May-Grünwald-Giemsa/Pappenheim stain · cropped around one cell · bone marrow smear:
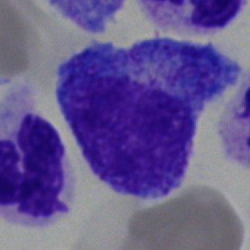

Classification: progranulocyte.